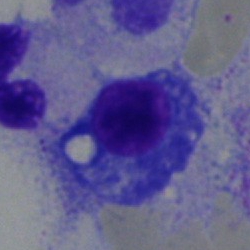

{"cell_type": "plasmacyte", "lineage": "lymphoid"}